Bone marrow aspirate smear
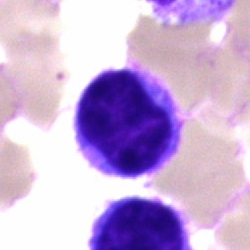

Showing a lymphocyte.